Bone marrow aspirate smear:
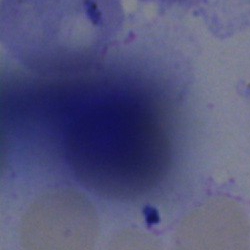
Cell type — artefact.